MGG-stained; bone marrow aspirate smear:
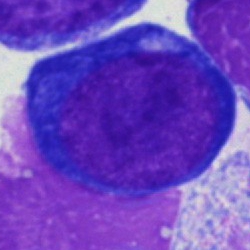 The cell type is proerythroblast.